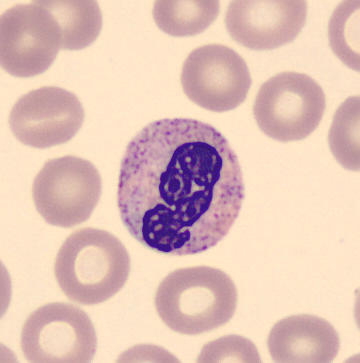 Peripheral blood smear. Q: Identify the cell.
A: It is a segmented neutrophil.